May-Grünwald-Giemsa stain; bone marrow aspirate smear — 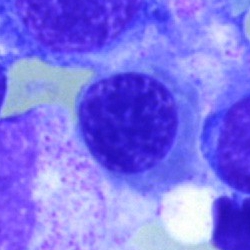Morphology — nucleated red blood cell.